May-Grünwald-Giemsa stain; bone marrow aspirate smear:
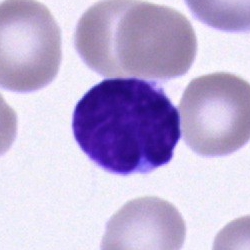

Cell at the center identified as a lymphocyte.